Bone marrow smear — 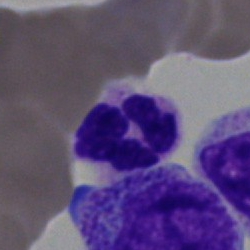
Q: What is the morphological classification of this cell?
A: A polymorphonuclear neutrophil.